400 by 400 pixels. Peripheral blood smear
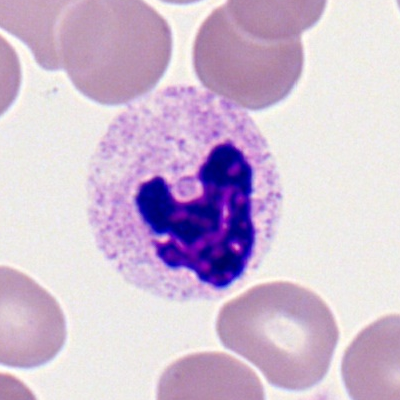 Specimen: peripheral blood smear.
Cell: polymorphonuclear neutrophil.